Bone marrow aspirate smear; cropped around one cell.
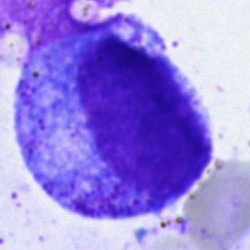 Impression → promyelocyte.